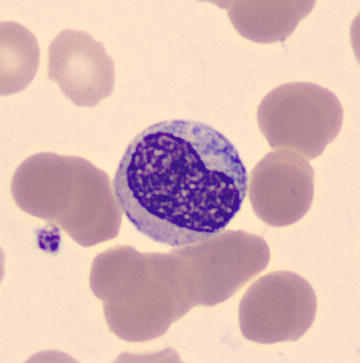Specimen: peripheral blood film.
Cell: metamyelocyte.
Lineage: myeloid. May-Grünwald-Giemsa-stained. Single-cell crop.